Peripheral blood smear:
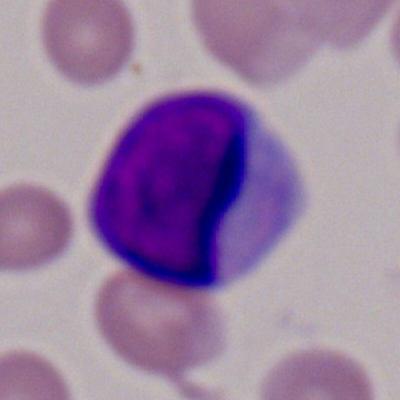 Q: What type of cell is this?
A: It is a myeloid blast.